Peripheral blood film; Romanowsky-stained; 100× oil immersion, 14.14 px/µm: 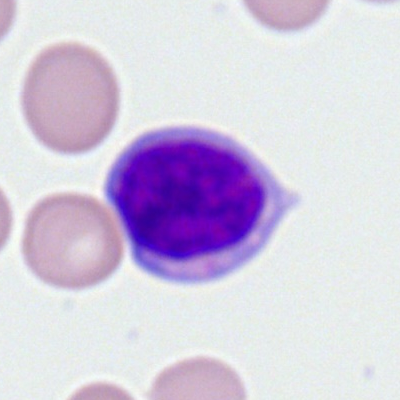
Impression — typical lymphocyte.